Peripheral blood film; Romanowsky stain.
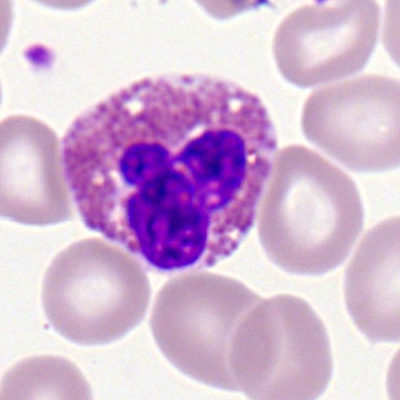Cell type = eosinophil.